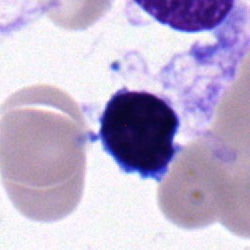Q: What is shown here?
A: It is a lymphocyte.